Bone marrow smear
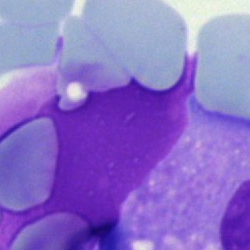 Specimen: bone marrow smear.
Cell type: artifact.